Bone marrow smear; image size 250×250.
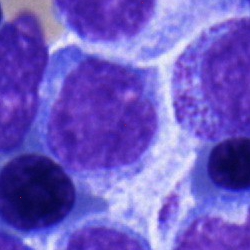Showing a monocyte.